Bone marrow aspirate smear:
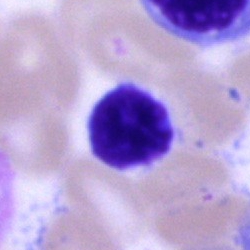Lymphocyte.